Bone marrow smear. 40× objective, oil immersion
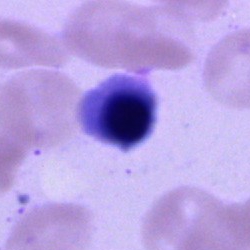 The classification is nucleated red cell.